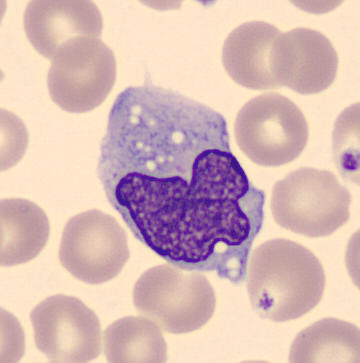Specimen: peripheral blood smear.
Cell type: monocyte.